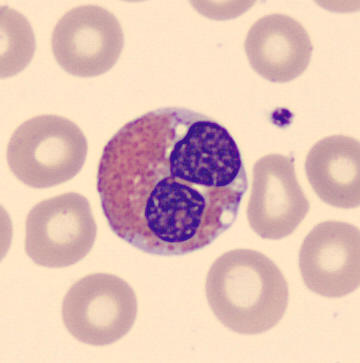
Showing an eosinophilic granulocyte.